Bone marrow aspirate smear. Image size 250×250. Brightfield microscopy, 40× oil immersion:
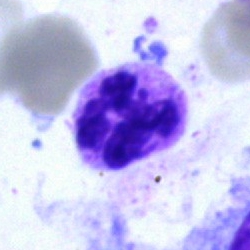

Impression → segmented neutrophil.